MGG-stained; bone marrow aspirate smear — 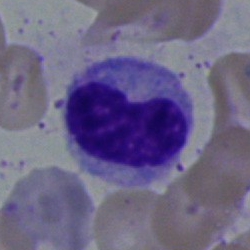

The cell is metamyelocyte.